Peripheral blood smear
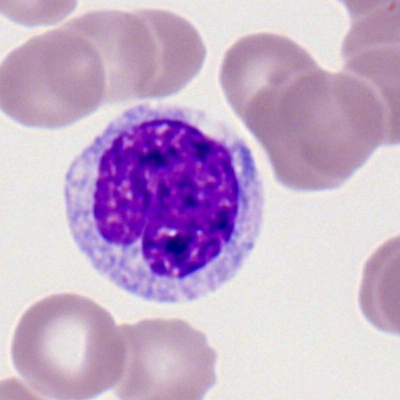

This is a monocyte.